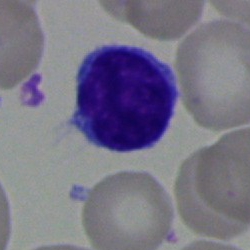 Specimen: bone marrow aspirate smear.
Cell type: lymphocyte.